Bone marrow smear — 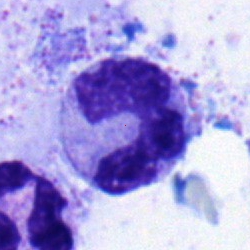
The cell shown is a band neutrophil.